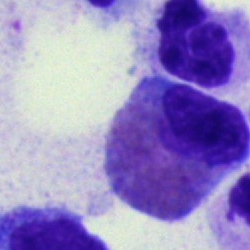
A basophil.